Bone marrow smear; brightfield microscopy, 40× oil immersion: 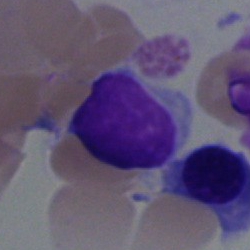
The cell shown is a lymphocyte.